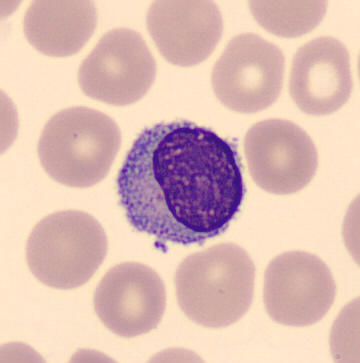Specimen: peripheral blood smear.
Cell: lymphocyte.